Peripheral blood smear:
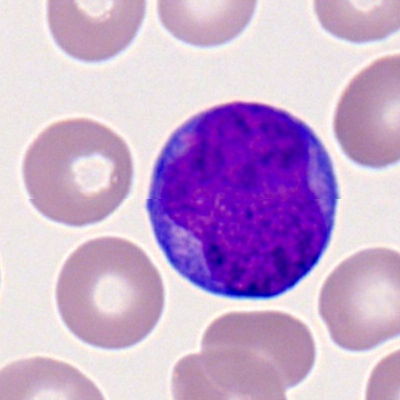
This is a myeloblast.